Pappenheim-stained; cropped around one cell; bone marrow aspirate smear: 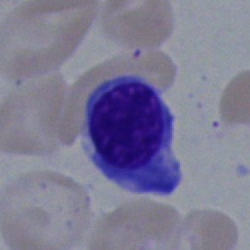
A normoblast.